Bone marrow aspirate smear: 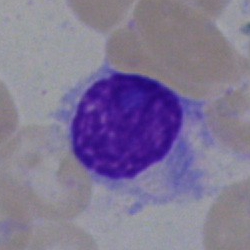
Morphology consistent with a plasma cell.